Bone marrow smear.
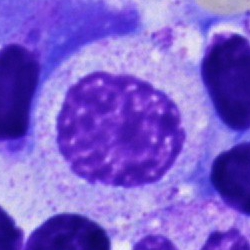Myelocyte.